Bone marrow aspirate smear.
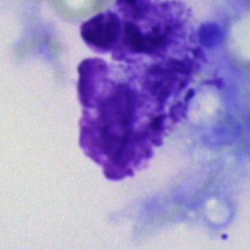

This is an artifact.